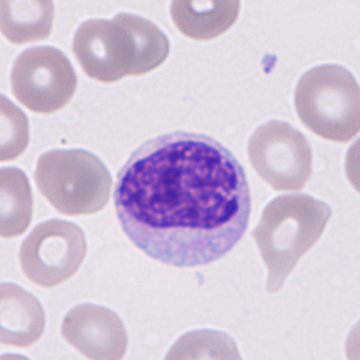

The cell is granulocyte precursor.